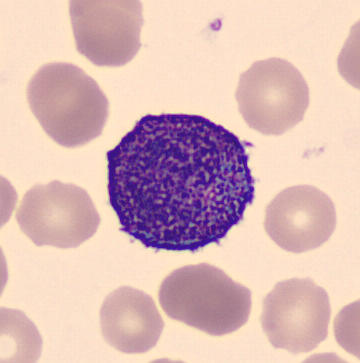The morphological class is promyelocyte. Preparation: Peripheral blood smear.